Peripheral blood smear: 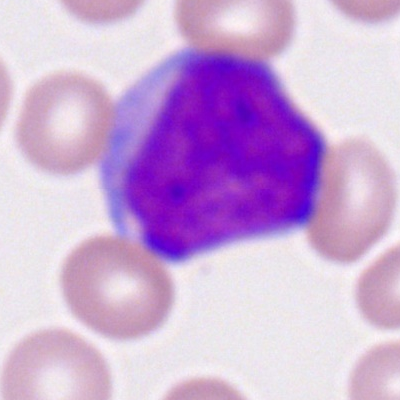Cell type — myeloblast.